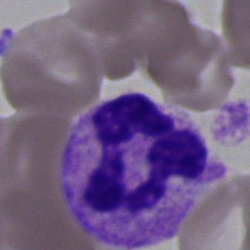Cell type: segmented neutrophil.